Bone marrow aspirate smear.
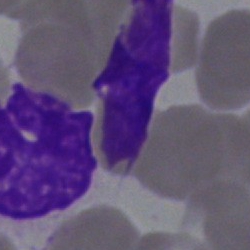{"cell_type": "artifact"}